Peripheral blood film
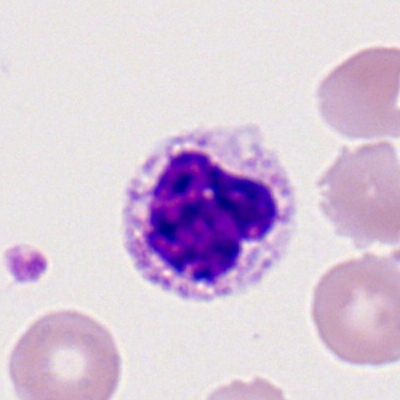The classification is neutrophil (segmented).